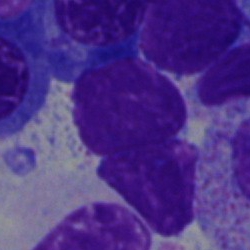 Cell type = artefact.